Bone marrow aspirate smear.
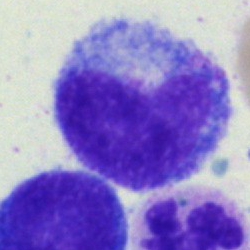Morphological class = promyelocyte.